MGG-stained; bone marrow smear; cropped around one cell
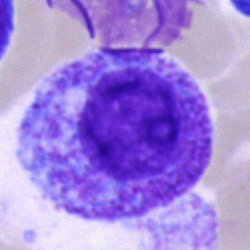Morphological class: progranulocyte.